Bone marrow smear; Pappenheim-stained:
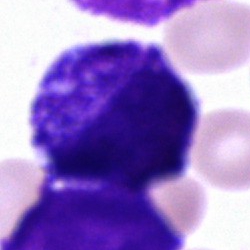
Morphological class — unidentifiable cell.